Bone marrow smear. May-Grünwald-Giemsa/Pappenheim stain. 250×250 — 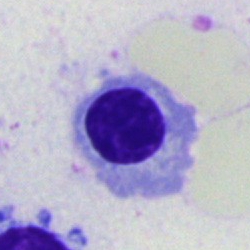The morphological class is normoblast.